100× oil immersion, 14.14 px/µm · Romanowsky-type stain · peripheral blood smear — 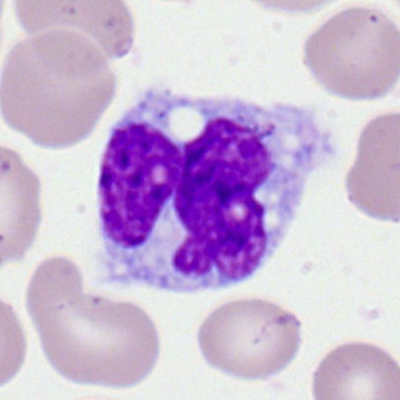Q: What cell is this?
A: It is a monocyte.